Bone marrow aspirate smear. May-Grünwald-Giemsa stain — 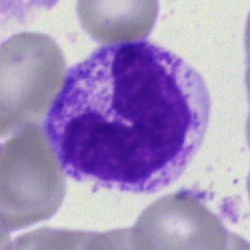 Morphology consistent with a band-form neutrophil.